Bone marrow aspirate smear.
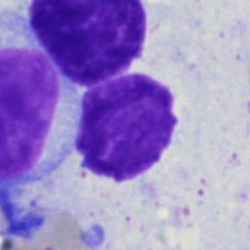
Cell — artifact.